Bone marrow aspirate smear — 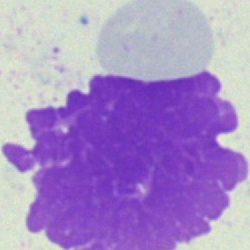

Cell type — artefact.